Bone marrow smear · single-cell crop.
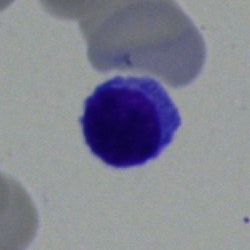

Specimen: bone marrow aspirate smear.
Cell type: lymphocyte.
Lineage: lymphoid.